Bone marrow smear. 40× objective, oil immersion
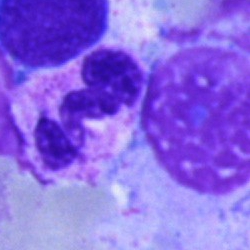

A neutrophil (segmented).